Bone marrow aspirate smear
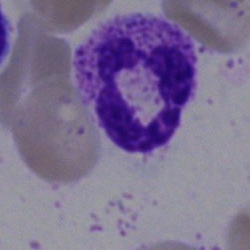Specimen: bone marrow smear.
Classification: polymorphonuclear neutrophil.